Bone marrow smear:
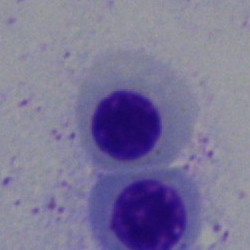

Q: What is shown here?
A: A nucleated red blood cell.